Bone marrow aspirate smear:
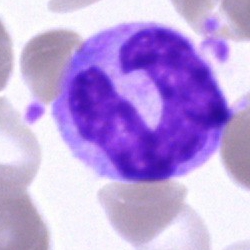 {"cell_type": "monocyte"}